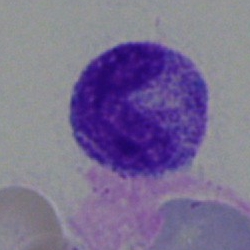

Band-form neutrophil.